Cell of interest centered in the field; bone marrow smear
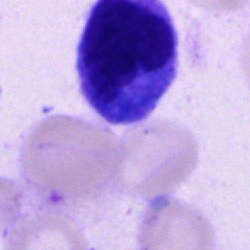
Impression — unidentifiable cell.